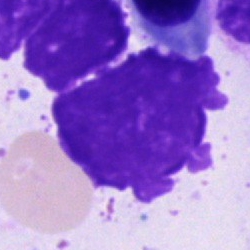 Bone marrow aspirate smear, cell at the center — artifact.